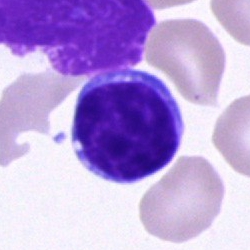
This is a lymphocyte.